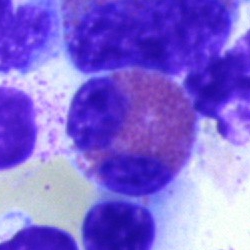 Q: Identify the cell.
A: It is an eosinophil.